Bone marrow smear; 250 by 250 pixels
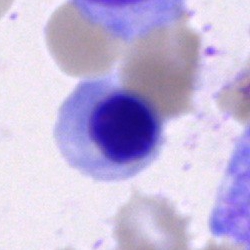
Morphology consistent with an erythroblast.